Romanowsky-type stain · peripheral blood film · 100× oil immersion, 14.14 px/µm — 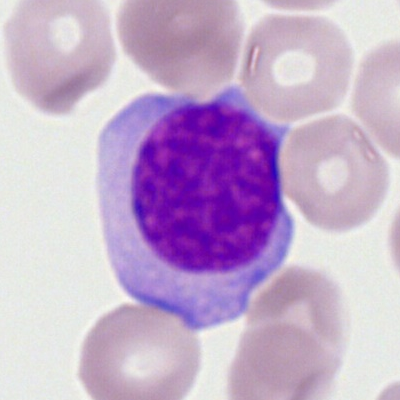Impression → myeloblast.